May-Grünwald-Giemsa stain; bone marrow smear; 40× objective, oil immersion — 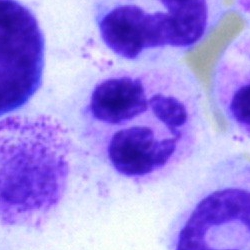Q: What is shown here?
A: Segmented neutrophil.